Bone marrow smear:
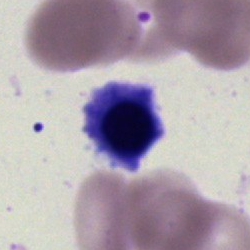 Specimen: bone marrow smear.
Cell type: nucleated red blood cell.